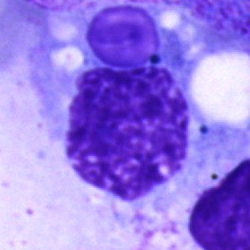Classification = artefact.